Bone marrow smear.
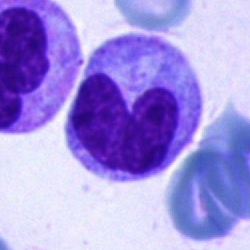 Morphology consistent with a neutrophil (band).